Bone marrow smear.
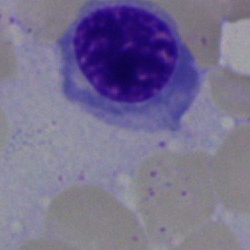
Q: Which cell type is shown here?
A: This is a nucleated red blood cell.